Bone marrow smear.
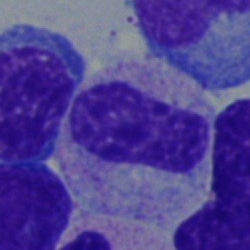Metamyelocyte.